Bone marrow smear · cropped around one cell · Pappenheim-stained: 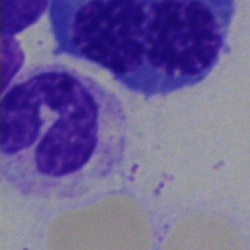The cell shown is a polymorphonuclear neutrophil.